Bone marrow aspirate smear. 250×250. May-Grünwald-Giemsa stain:
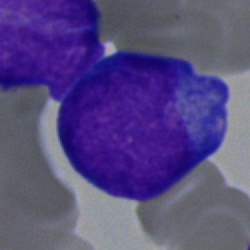Cell type — blast cell.